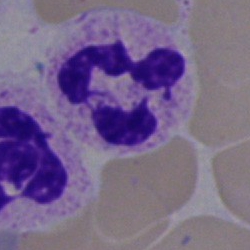Specimen: bone marrow aspirate smear.
Classification: polymorphonuclear neutrophil.
Lineage: myeloid.